Bone marrow smear
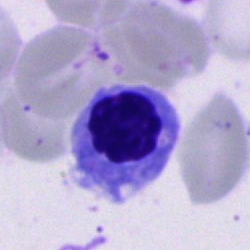Morphological class = nucleated red blood cell.